Bone marrow aspirate smear:
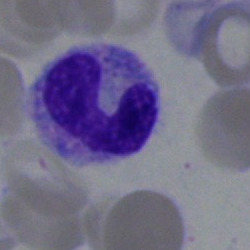
Cell type — band neutrophil.